Bone marrow aspirate smear — 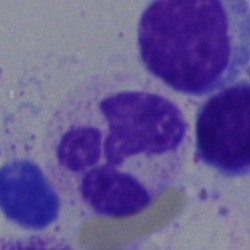
Morphological class = neutrophil (segmented).